Single-cell crop; bone marrow smear
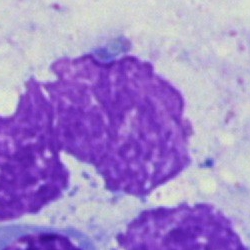 An artifact.